Bone marrow aspirate smear. 250 by 250 pixels.
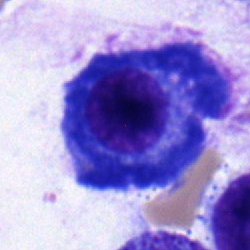
Impression → plasmacyte.